Bone marrow smear:
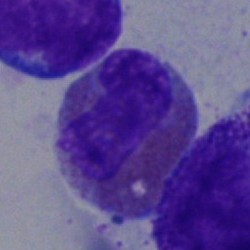

Morphology → eosinophilic granulocyte.